Bone marrow smear.
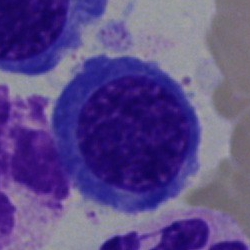
Specimen: bone marrow smear.
Classification: nucleated red blood cell.